Single-cell crop · CellaVision DM96 · peripheral blood film
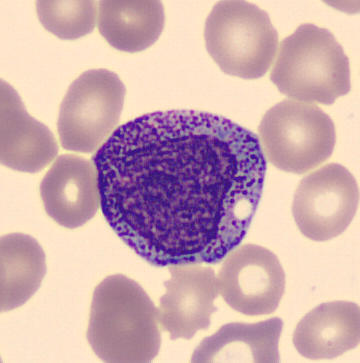 Q: What is shown here?
A: Progranulocyte.